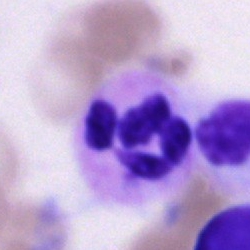

The classification is neutrophil (segmented).